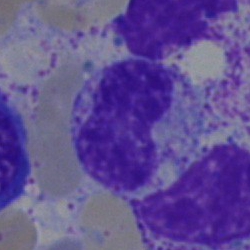The morphological class is metamyelocyte.